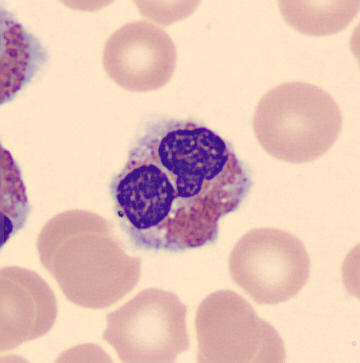Morphology consistent with an eosinophilic granulocyte.